MGG-stained · brightfield, 40× oil-immersion objective · bone marrow smear.
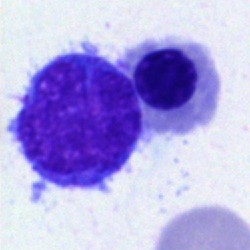A lymphocyte.